MGG-stained · bone marrow smear
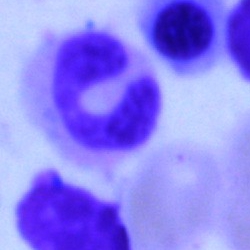This is a neutrophil (segmented).